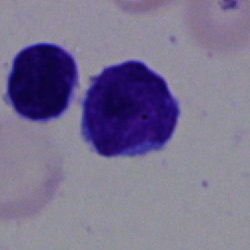Q: What is the morphological classification of this cell?
A: It is a lymphocyte.